Peripheral blood smear — 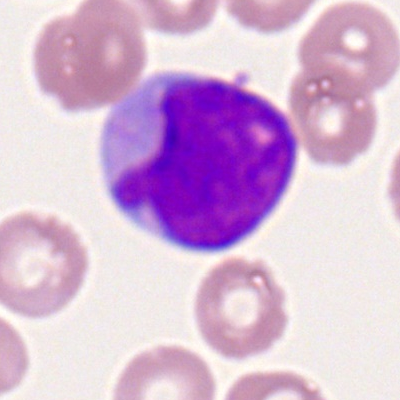 Q: What type of cell is this?
A: A myeloblast.